Bone marrow smear — 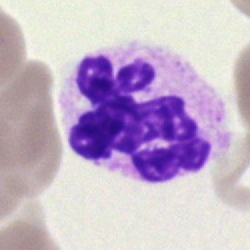

Q: What is shown here?
A: A polymorphonuclear neutrophil.